Bone marrow aspirate smear: 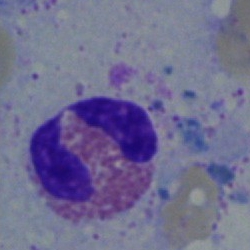

Impression → eosinophil.